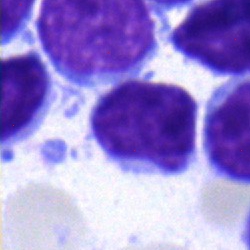 Morphological class — lymphocyte.